CellaVision DM96 digital cell image. Peripheral blood smear. 360×363 px:
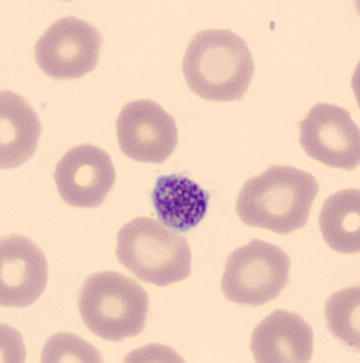

Morphology — platelet (thrombocyte).